Bone marrow aspirate smear.
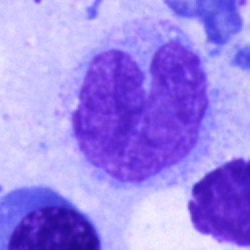

Q: What is the morphological classification of this cell?
A: A monocyte.